250×250 px. Bone marrow smear. MGG-stained
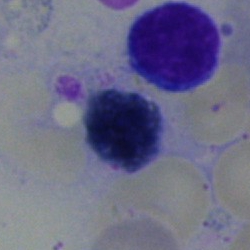
{"cell_type": "nucleated red blood cell"}